Pappenheim-stained · cropped around one cell · bone marrow aspirate smear
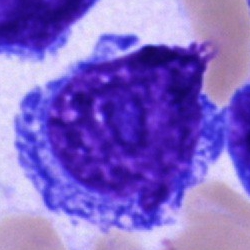
Impression → blast.